Bone marrow aspirate smear: 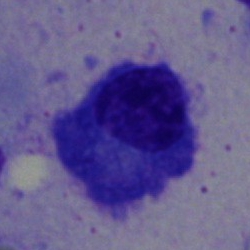

{"cell_type": "plasma cell", "lineage": "lymphoid"}